Bone marrow aspirate smear. 40× objective, oil immersion: 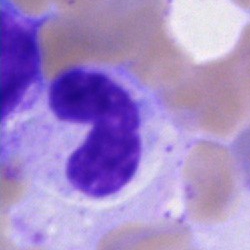The cell shown is a band-form neutrophil.